Bone marrow aspirate smear
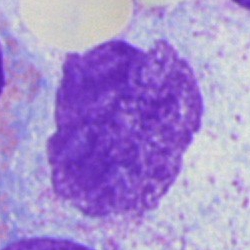
Showing an artifact.